Bone marrow smear.
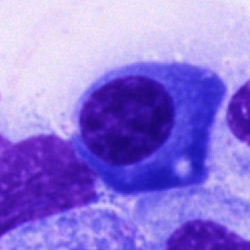
Morphological class: plasmacyte.